Bone marrow smear
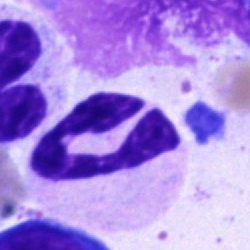
Morphological class: polymorphonuclear neutrophil.